Bone marrow smear · 40× objective, oil immersion — 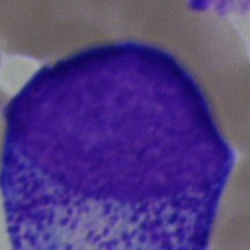Showing a promyelocyte.